May-Grünwald-Giemsa/Pappenheim stain. Bone marrow aspirate smear:
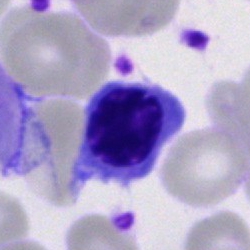
Morphology consistent with a nucleated red blood cell.